Pappenheim-stained; bone marrow smear; image size 250×250
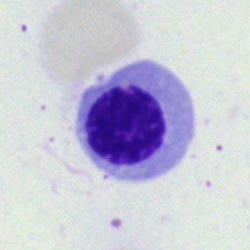
Normoblast.